Bone marrow smear — 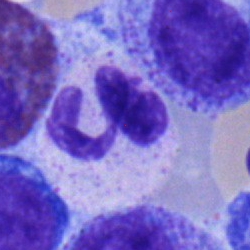
Specimen: bone marrow aspirate smear.
Morphological class: neutrophil (segmented).
Lineage: myeloid.